Peripheral blood smear. 100× oil immersion, 14.14 px/µm — 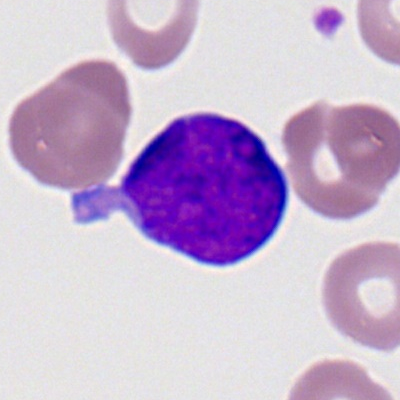Specimen: peripheral blood film.
Cell: myeloid blast.
Lineage: myeloid.